250×250 px. Bone marrow aspirate smear:
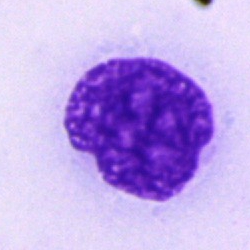 Classification = artifact.